Bone marrow aspirate smear.
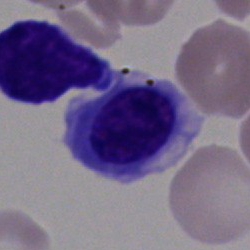

Showing a normoblast.